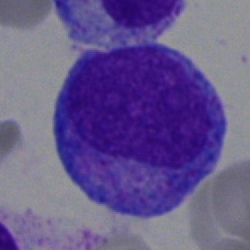

The cell shown is a progranulocyte.